Bone marrow aspirate smear: 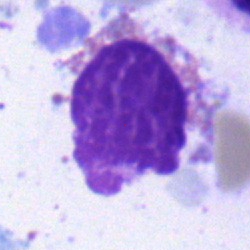Cell — eosinophil.